Bone marrow smear — 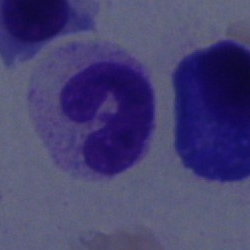

The cell type is segmented neutrophil.